Bone marrow smear. Brightfield microscopy, 40× oil immersion:
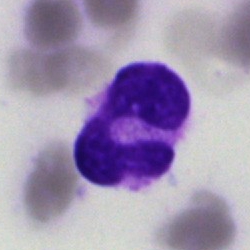 {"cell_type": "polymorphonuclear neutrophil"}